Bone marrow smear. May-Grünwald-Giemsa stain. 40× oil immersion.
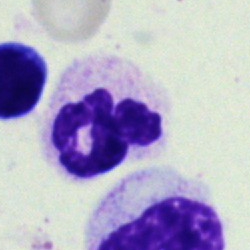 A polymorphonuclear neutrophil.